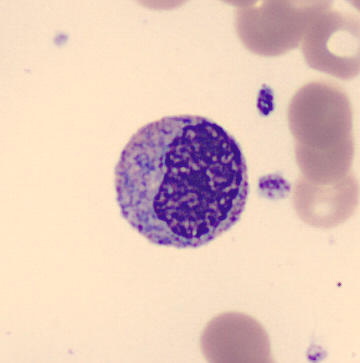Cell at the center identified as a myelocyte. Peripheral blood smear.